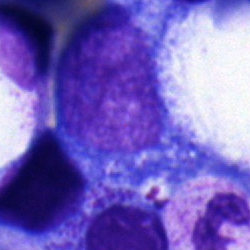
{"cell_type": "progranulocyte", "lineage": "myeloid"}